Bone marrow smear
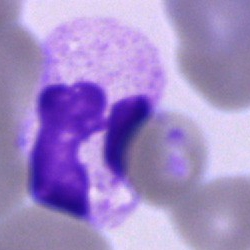Q: What cell is this?
A: It is a polymorphonuclear neutrophil.